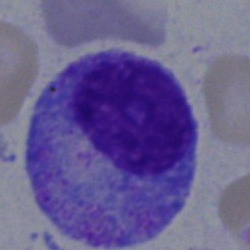

A promyelocyte.